Peripheral blood film
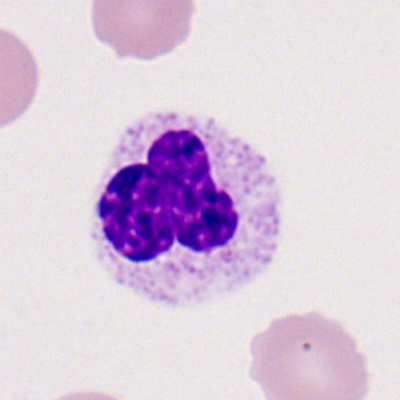

This is a segmented neutrophil.